Bone marrow smear
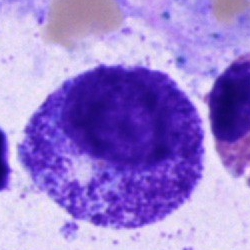Progranulocyte.